Bone marrow aspirate smear.
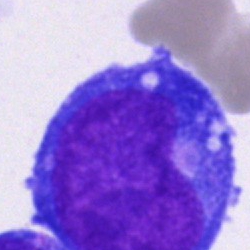Q: Which cell type is shown here?
A: Blast.